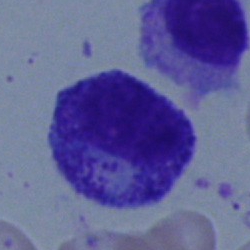

Impression → progranulocyte.